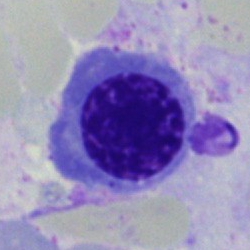 Bone marrow smear showing an erythroblast.